Bone marrow smear · 250×250: 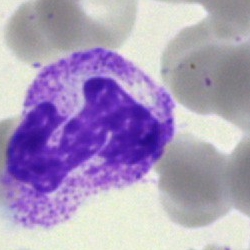
This is a neutrophil (segmented).